Bone marrow aspirate smear: 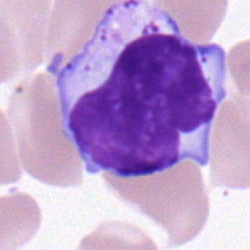 Cell type = lymphocyte.